Bone marrow smear. Single-cell crop:
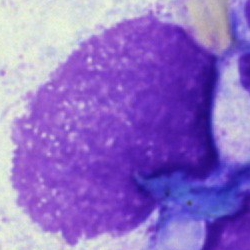Morphology — artifact.